Bone marrow aspirate smear. Cell of interest centered in the field. MGG-stained:
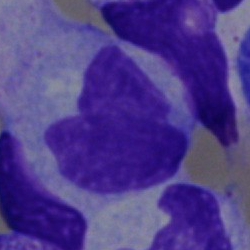 This is an artifact.